May-Grünwald-Giemsa stain. 40× oil immersion. Bone marrow smear — 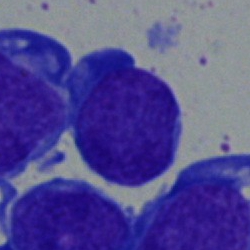This is a blast cell.